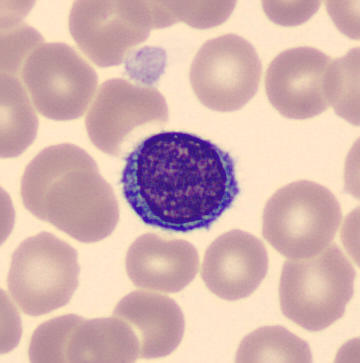

Impression — lymphocyte. Acquisition: Peripheral blood film.